Bone marrow aspirate smear
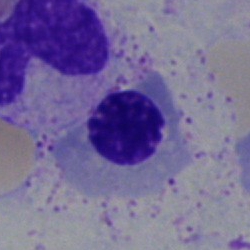
The morphological class is normoblast.